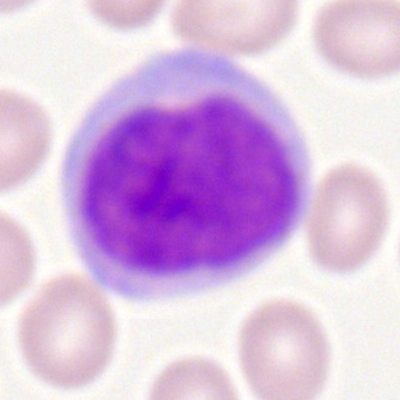A myeloid blast on a peripheral blood smear.